Bone marrow smear — 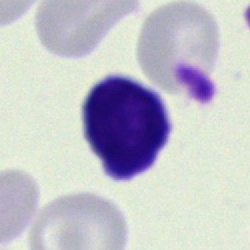 {"cell_type": "lymphocyte", "lineage": "lymphoid"}